Bone marrow smear; cell of interest centered in the field:
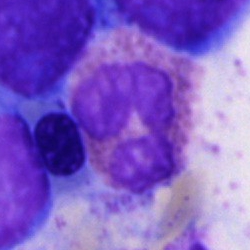Impression → eosinophil.